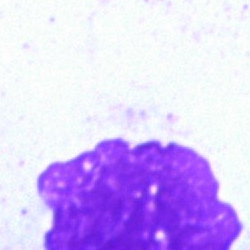 Q: What is shown here?
A: This is an artifact.